Bone marrow aspirate smear — 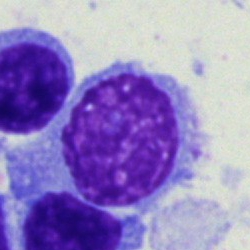

Impression — lymphocyte.